Bone marrow aspirate smear.
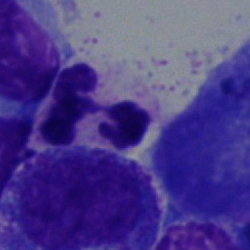
Cell at the center identified as a neutrophil (segmented).